250 by 250 pixels. Bone marrow smear: 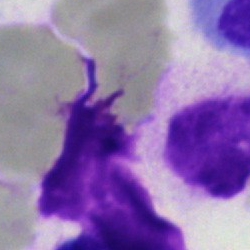

Classification — artifact.